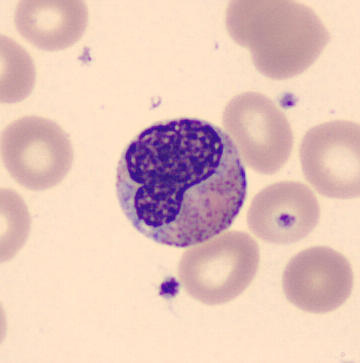 This is a metamyelocyte.
Single-cell crop; image size 360×363; peripheral blood smear.